Bone marrow aspirate smear; Pappenheim-stained:
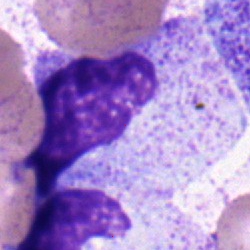 Cell: metamyelocyte.